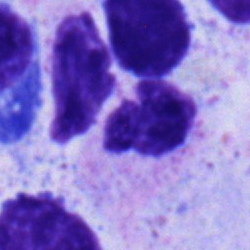 Neutrophil (segmented).